250×250 px. Pappenheim-stained. Bone marrow aspirate smear.
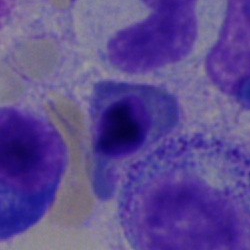This is a myelocyte.